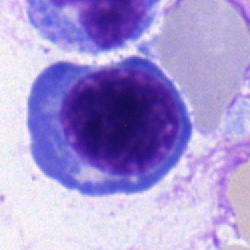 {"cell_type": "nucleated red blood cell"}